Imaged on a CellaVision DM96 analyser · peripheral blood smear:
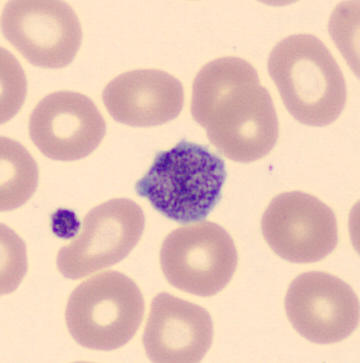 Specimen: peripheral blood smear.
Morphological class: platelet (thrombocyte).